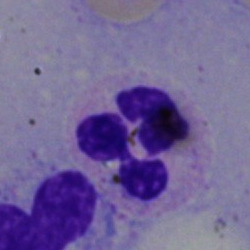 Specimen: bone marrow aspirate smear.
Cell type: segmented neutrophil.
Lineage: myeloid.